Bone marrow aspirate smear; 40× oil immersion: 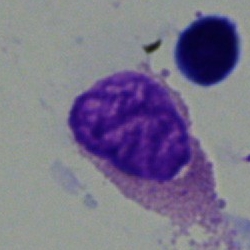
Specimen: bone marrow aspirate smear.
Morphological class: eosinophil.
Lineage: myeloid.